May-Grünwald-Giemsa/Pappenheim stain · bone marrow aspirate smear: 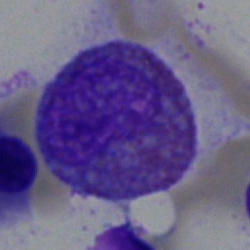

Cell type: eosinophilic granulocyte.